Bone marrow smear.
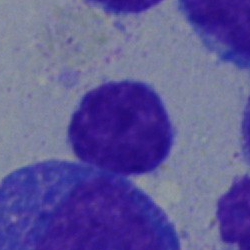Classification = lymphocyte.